Bone marrow aspirate smear
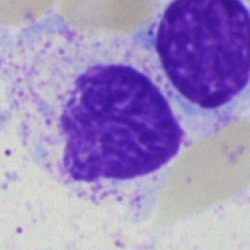
{"cell_type": "artifact"}